Bone marrow aspirate smear.
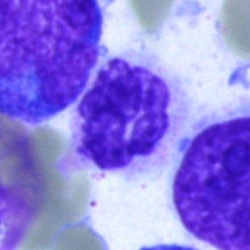Q: What cell is this?
A: Polymorphonuclear neutrophil.